Bone marrow smear · May-Grünwald-Giemsa stain · cropped around one cell:
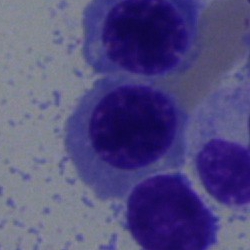 Normoblast.